Bone marrow smear: 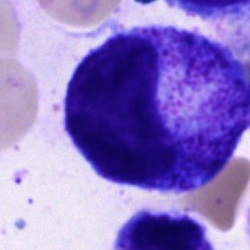 The classification is promyelocyte.